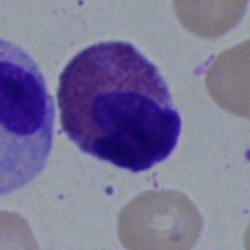Classification — eosinophilic granulocyte.